Bone marrow smear. Field centered on one cell:
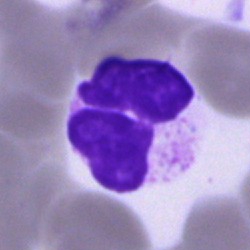 Q: What cell is this?
A: An unidentifiable cell.